Cropped around one cell. Bone marrow aspirate smear. 250×250 px: 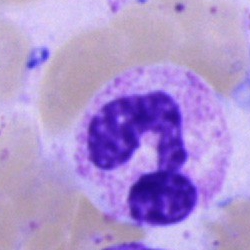Q: What is shown here?
A: This is a neutrophil (segmented).